Cell of interest centered in the field. Bone marrow smear
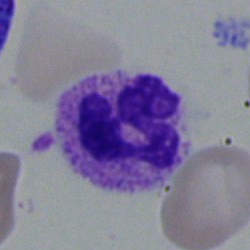 Classification = segmented neutrophil.